Bone marrow smear · 250 by 250 pixels:
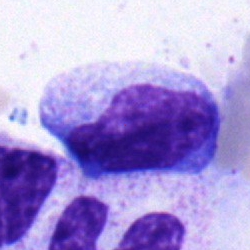

Cell type — monocyte.